Bone marrow aspirate smear:
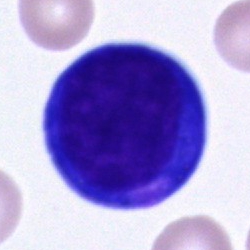
Specimen: bone marrow aspirate smear.
Morphological class: proerythroblast.